Bone marrow aspirate smear. MGG-stained. 250×250 px.
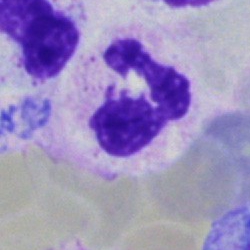
The cell shown is a neutrophil (segmented).